Bone marrow smear — 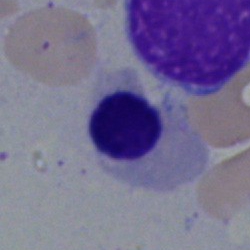

Cell at the center identified as a normoblast.